Bone marrow smear; cropped around one cell
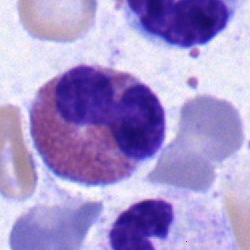
Q: What is the morphological classification of this cell?
A: An eosinophilic granulocyte.